Bone marrow smear:
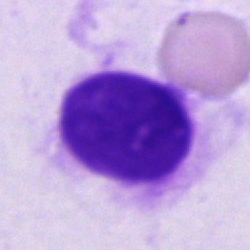An unidentifiable cell.